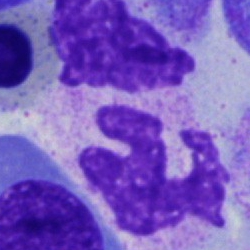 Specimen: bone marrow smear.
Cell type: polymorphonuclear neutrophil.
Lineage: myeloid.